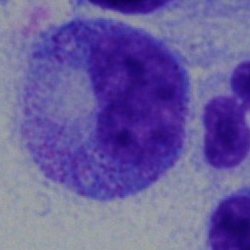Showing a metamyelocyte.